Bone marrow aspirate smear:
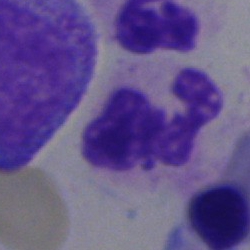Impression → segmented neutrophil.